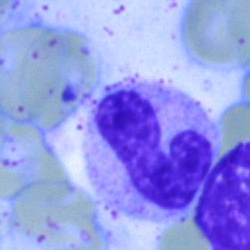Specimen: bone marrow smear.
Cell: band neutrophil.